250×250; May-Grünwald-Giemsa/Pappenheim stain; bone marrow smear.
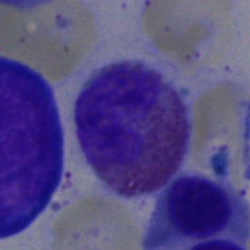
Impression — eosinophilic granulocyte.